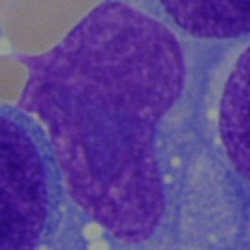

A blast.